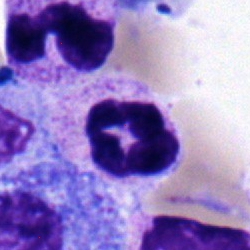 Bone marrow aspirate smear, cell at the center — polymorphonuclear neutrophil.